Peripheral blood film · 400×400.
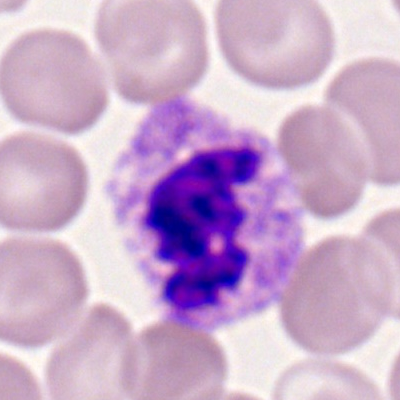

Classification = neutrophil (segmented).